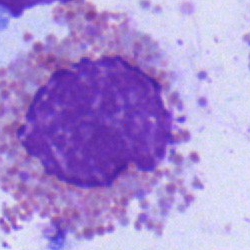 Morphological class: eosinophilic granulocyte.